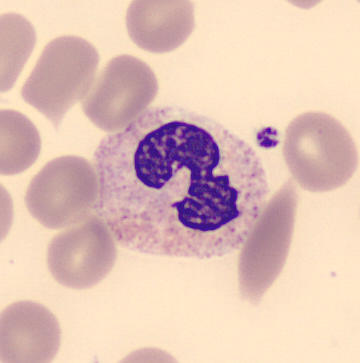Q: Which cell type is shown here?
A: This is a segmented neutrophil. Acquisition: Peripheral blood film.